Bone marrow smear; brightfield microscopy, 40× oil immersion; 250×250 px — 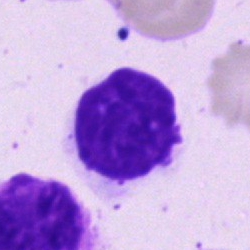

Morphological class — artefact.